Bone marrow smear:
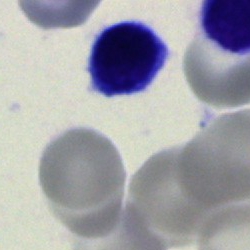
Cell at the center identified as an artifact.